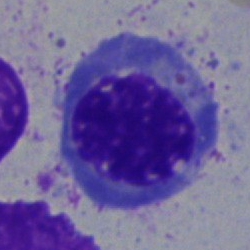The morphological class is nucleated red cell.